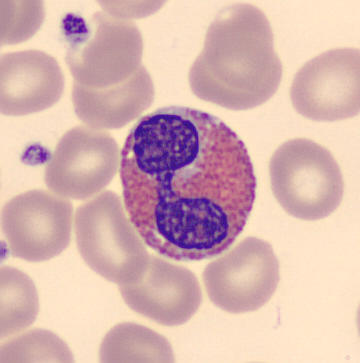

{"cell_type": "eosinophil"}
Image: Peripheral blood film.